Cropped around one cell; bone marrow aspirate smear; May-Grünwald-Giemsa/Pappenheim stain
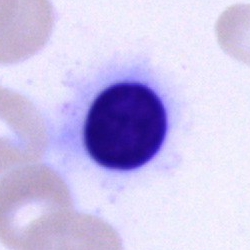 Q: Which cell type is shown here?
A: It is an unidentifiable cell.